Pappenheim-stained. Bone marrow aspirate smear
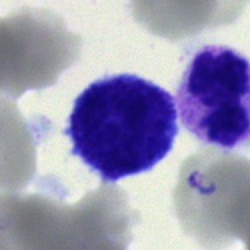 Specimen: bone marrow aspirate smear.
Cell type: unidentifiable cell.